Bone marrow aspirate smear:
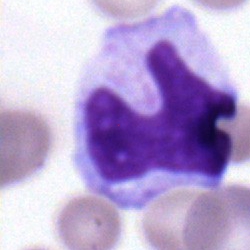Specimen: bone marrow smear.
Morphological class: monocyte.